Bone marrow aspirate smear.
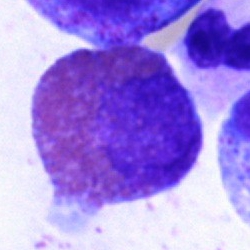 Specimen: bone marrow smear.
Cell: eosinophilic granulocyte.
Lineage: myeloid.